Cropped around one cell · 250 by 250 pixels · bone marrow smear
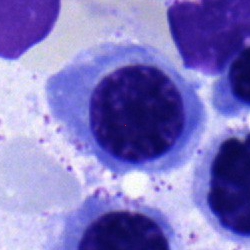The cell type is nucleated red cell.